40× oil immersion. Bone marrow aspirate smear.
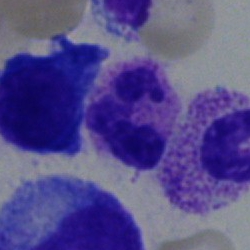Q: What type of cell is this?
A: A neutrophil (segmented).